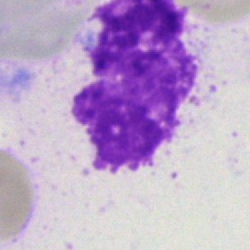Cell type — artifact.